Bone marrow smear — 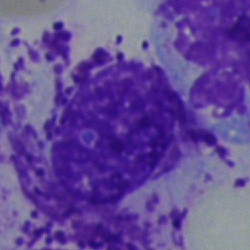 Morphology consistent with an other cell.